Peripheral blood film · 400×400 · 100× oil immersion — 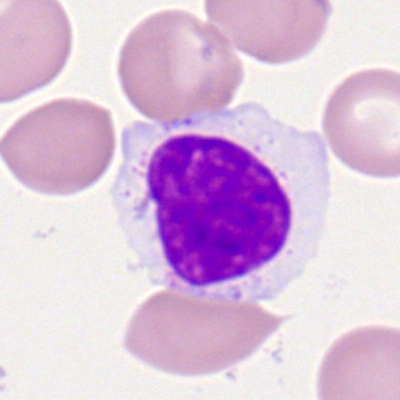Specimen: peripheral blood smear.
Classification: lymphocyte.
Lineage: lymphoid.